250×250 px; brightfield, 40× oil-immersion objective; bone marrow smear — 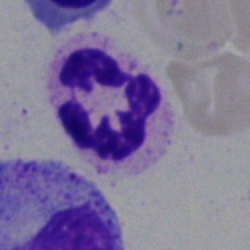

Q: Identify the cell.
A: A segmented neutrophil.